Bone marrow aspirate smear: 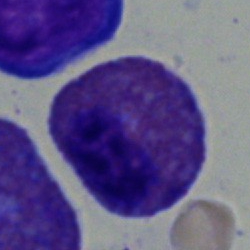

Morphology consistent with an eosinophil.